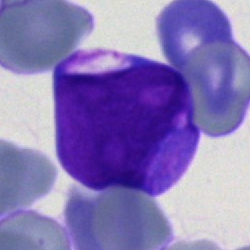 Specimen: bone marrow smear.
Cell type: blast cell.